250×250 · bone marrow smear
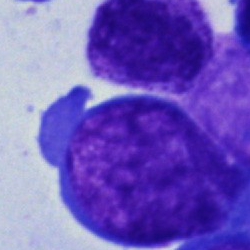This is a blast.